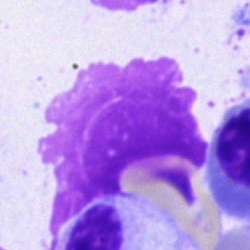Single-cell crop from a bone marrow smear: artefact.